Bone marrow aspirate smear.
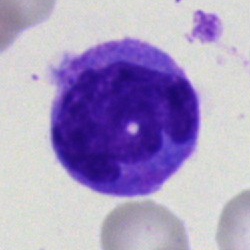

Specimen: bone marrow aspirate smear.
Classification: monocyte.